250 by 250 pixels; bone marrow aspirate smear.
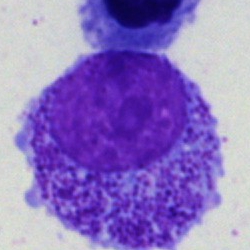 {"cell_type": "progranulocyte", "lineage": "myeloid"}